Cropped around one cell. Bone marrow aspirate smear.
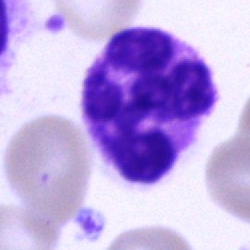 Specimen: bone marrow smear.
Cell: segmented neutrophil.
Lineage: myeloid.